Bone marrow smear: 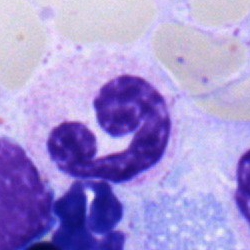

Morphological class — neutrophil (segmented).